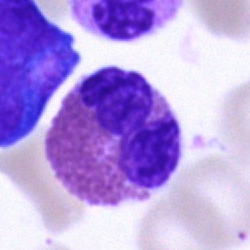
Specimen: bone marrow smear.
Morphological class: eosinophilic granulocyte.
Lineage: myeloid.